Bone marrow smear · cell of interest centered in the field: 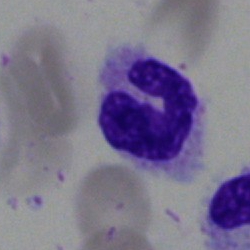

The cell shown is a neutrophil (segmented).